Bone marrow smear · brightfield microscopy, 40× oil immersion · 250 by 250 pixels: 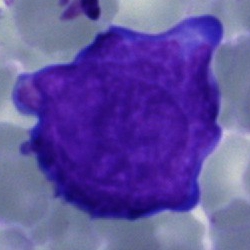 Q: Which cell type is shown here?
A: Proerythroblast.